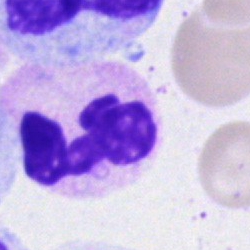

Cell type: polymorphonuclear neutrophil.